Bone marrow smear; 40× objective, oil immersion; cell of interest centered in the field — 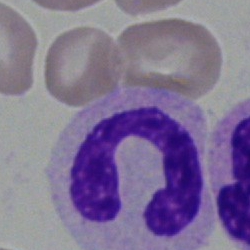Morphological class — segmented neutrophil.